Peripheral blood smear · single-cell crop · 400 by 400 pixels
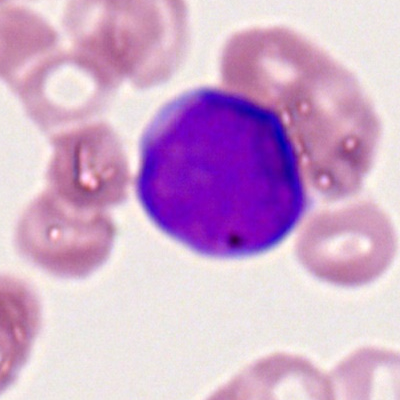
Specimen: peripheral blood smear.
Morphological class: myeloid blast.
Lineage: myeloid.